May-Grünwald-Giemsa stain · bone marrow aspirate smear.
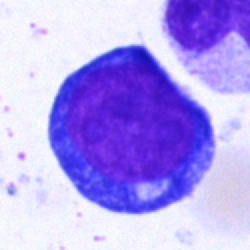
Impression — proerythroblast.